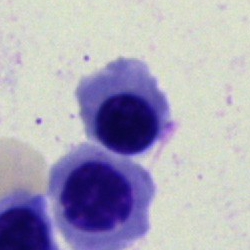
Q: What is shown here?
A: A normoblast.